Peripheral blood film:
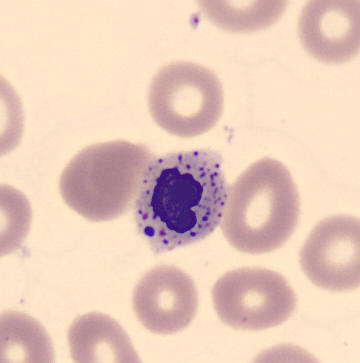
Specimen: peripheral blood smear.
Cell type: erythroblast.